Peripheral blood smear.
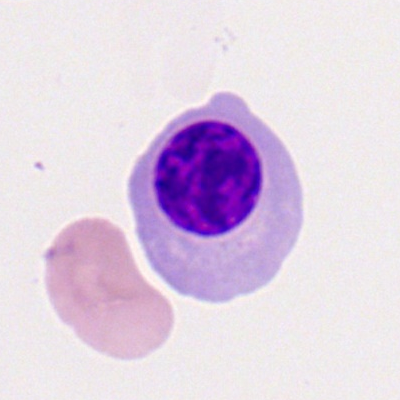
Classification = nucleated red cell.